Bone marrow smear; Pappenheim-stained — 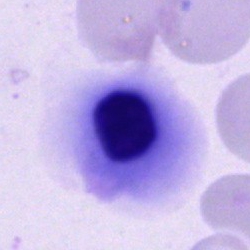

This is a nucleated red cell.